Bone marrow aspirate smear.
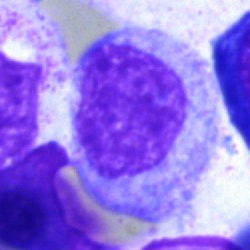 Showing a progranulocyte.